Bone marrow smear. MGG-stained — 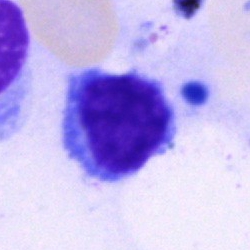Morphology consistent with a lymphocyte.